Bone marrow smear — 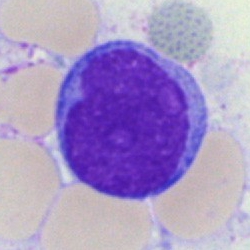 Morphological class — blast.